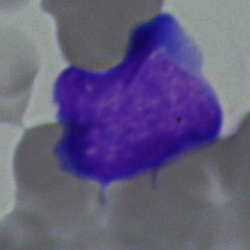

Specimen: bone marrow aspirate smear.
Cell: blast.